Cell of interest centered in the field. Bone marrow aspirate smear.
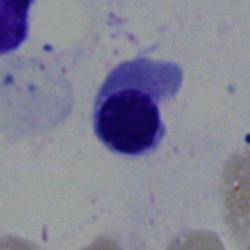 Cell type: normoblast.